Brightfield microscopy, 40× oil immersion; May-Grünwald-Giemsa stain; bone marrow aspirate smear: 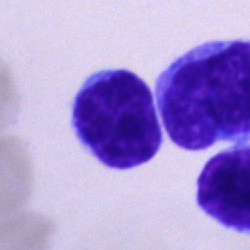 The cell shown is a lymphocyte.